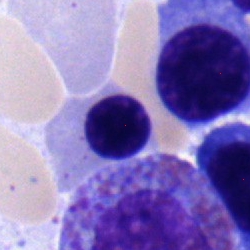
Q: What type of cell is this?
A: An erythroblast.